Bone marrow aspirate smear; 250×250 px.
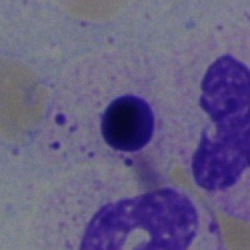 A normoblast.